250×250 px · bone marrow smear: 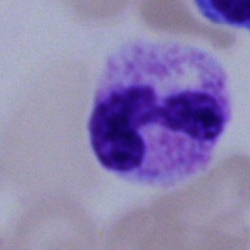{"cell_type": "polymorphonuclear neutrophil"}